Image size 250×250 · bone marrow aspirate smear · 40× oil immersion:
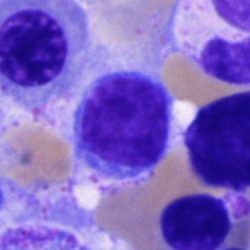Morphological class: lymphocyte.